Bone marrow smear: 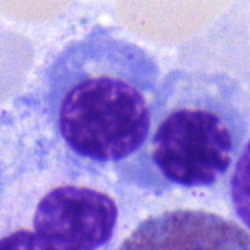Cell = nucleated red blood cell.